250×250 px; bone marrow aspirate smear
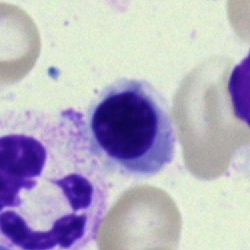 An erythroblast.